250×250; single-cell crop; bone marrow aspirate smear:
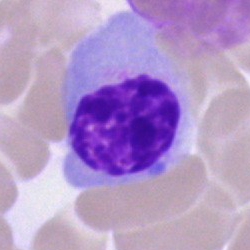The morphological class is nucleated red cell.